Bone marrow aspirate smear: 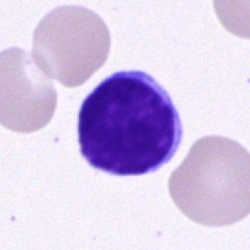
Impression — lymphocyte.